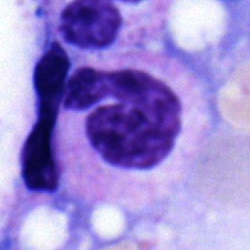Showing a polymorphonuclear neutrophil.